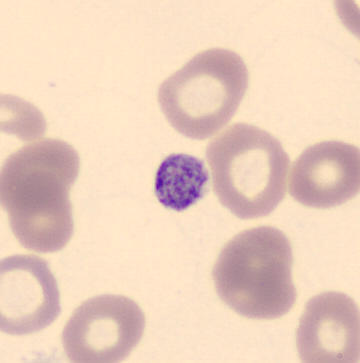
Morphology consistent with a thrombocyte.